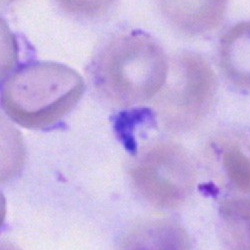Specimen: bone marrow smear.
Morphological class: artefact.